Bone marrow smear.
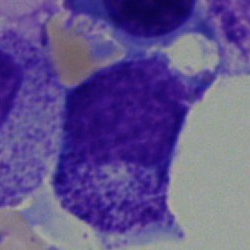Classification: myelocyte.